Image size 250×250 · bone marrow smear — 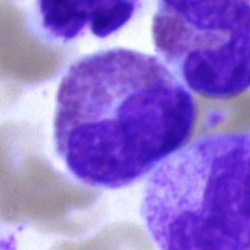Q: What is the morphological classification of this cell?
A: An eosinophil.